Bone marrow aspirate smear — 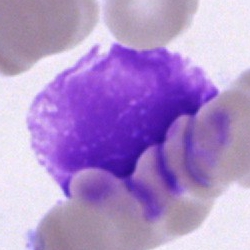

Specimen: bone marrow smear.
Morphological class: artefact.